Bone marrow aspirate smear · 250×250 px
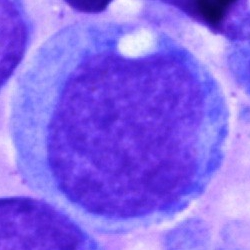
Cell at the center identified as a promyelocyte.